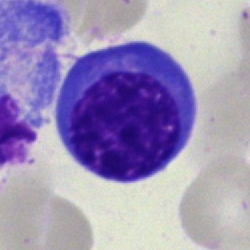 Specimen: bone marrow smear.
Classification: nucleated red blood cell.